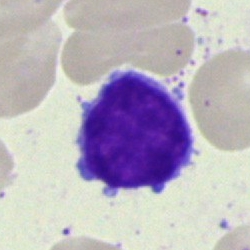Q: What cell is this?
A: This is a lymphocyte.